Bone marrow smear · brightfield, 40× oil-immersion objective: 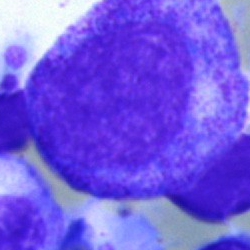

Morphology — progranulocyte.